Peripheral blood film. Romanowsky-stained: 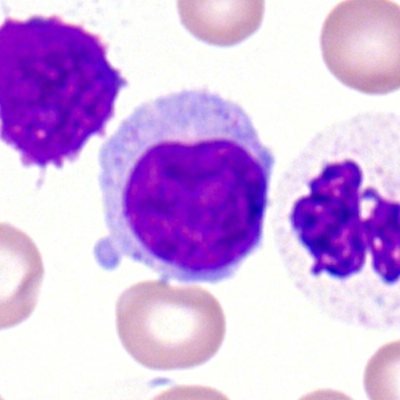
This is a typical lymphocyte.